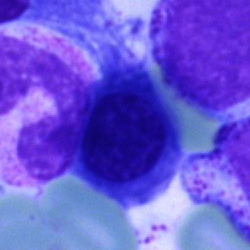Q: What type of cell is this?
A: Normoblast.